Peripheral blood film
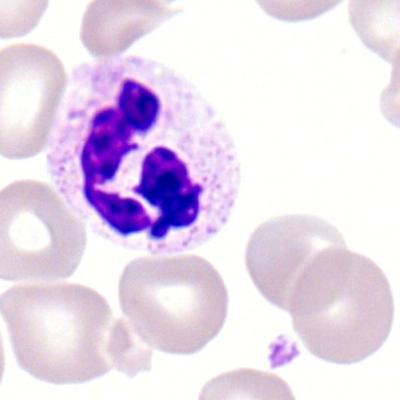
A neutrophil (segmented).